Bone marrow smear; cropped around one cell.
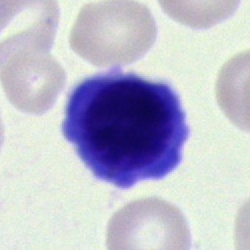
Morphology consistent with a normoblast.